Bone marrow aspirate smear
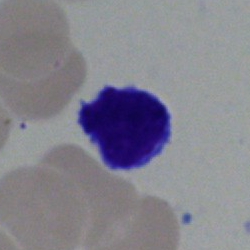Specimen: bone marrow aspirate smear.
Morphological class: lymphocyte.